Bone marrow smear. Pappenheim-stained: 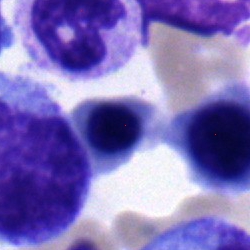

{"cell_type": "nucleated red blood cell"}